May-Grünwald-Giemsa/Pappenheim stain · 250 by 250 pixels · bone marrow aspirate smear
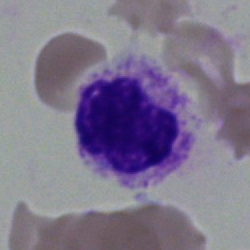A neutrophil (segmented).